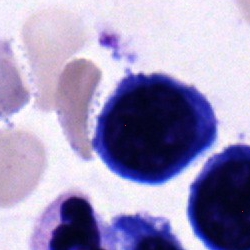Specimen: bone marrow smear.
Classification: erythroblast.
Lineage: erythroid.